Cropped around one cell. Bone marrow smear
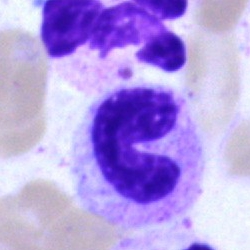Q: What cell is this?
A: This is a neutrophil (band).